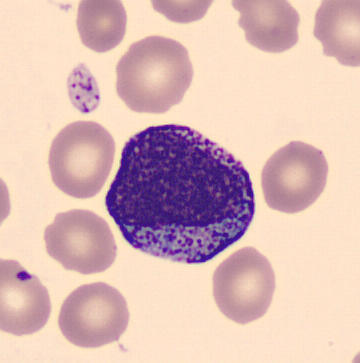

Preparation: Single-cell crop · May Grünwald-Giemsa stain. Specimen: peripheral blood smear.
Classification: progranulocyte.